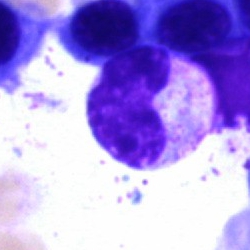This is a band neutrophil.